May-Grünwald-Giemsa/Pappenheim stain; 40× oil immersion; bone marrow aspirate smear
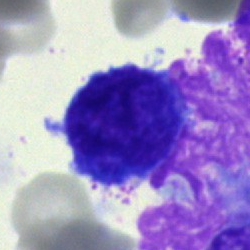 Classification: lymphocyte.